Bone marrow aspirate smear — 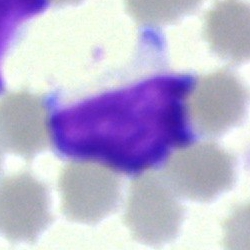This is a lymphocyte.